Bone marrow aspirate smear: 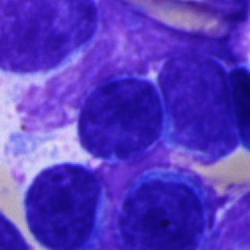Q: What is shown here?
A: A lymphocyte.